Bone marrow smear: 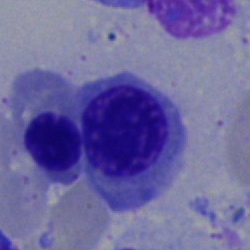Specimen: bone marrow smear.
Morphological class: nucleated red cell.